Cell of interest centered in the field. Peripheral blood film.
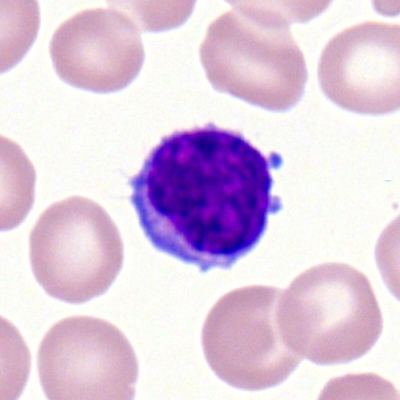

Impression → lymphocyte.